Bone marrow aspirate smear.
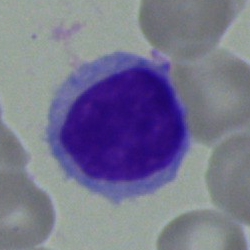
Cell type = lymphocyte.